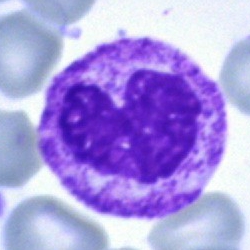 Neutrophil (band).